Bone marrow aspirate smear: 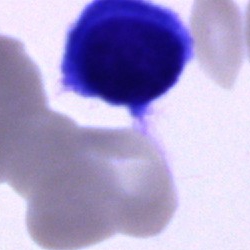The cell is unidentifiable cell.